MGG-stained. 250 by 250 pixels. Bone marrow aspirate smear
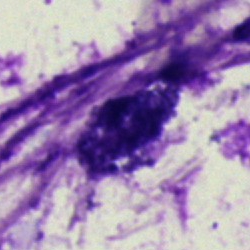

Cell at the center identified as an artefact.